Bone marrow smear.
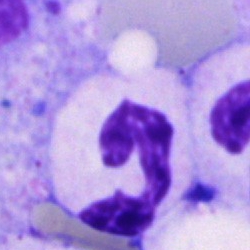Specimen: bone marrow smear.
Morphological class: segmented neutrophil.